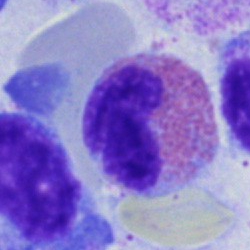
An eosinophil on a bone marrow smear.